Bone marrow smear — 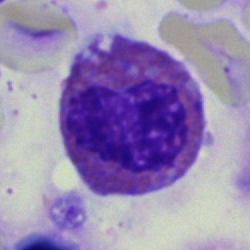

Impression → eosinophilic granulocyte.